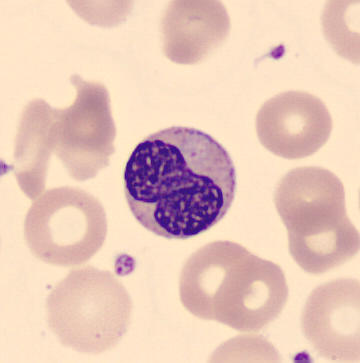

Impression → metamyelocyte.